Bone marrow aspirate smear — 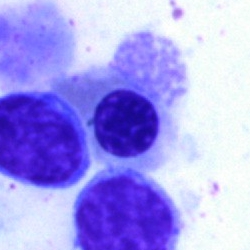
Q: What is the morphological classification of this cell?
A: This is a nucleated red blood cell.